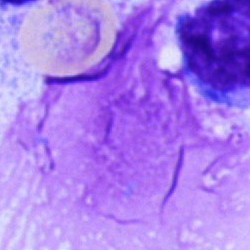

Cell — artifact.